Bone marrow aspirate smear. Cropped around one cell
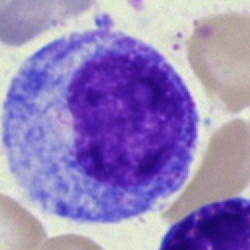 Cell = progranulocyte.